Bone marrow aspirate smear · field centered on one cell:
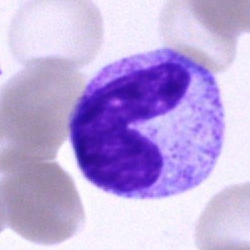

A stab cell.